Bone marrow aspirate smear; brightfield, 40× oil-immersion objective — 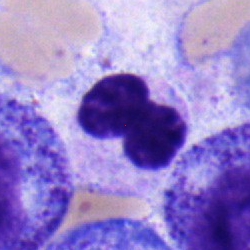Cell type: band neutrophil.